Image size 400×400. M8 digital microscope (Precipoint), 100× oil immersion. Peripheral blood smear
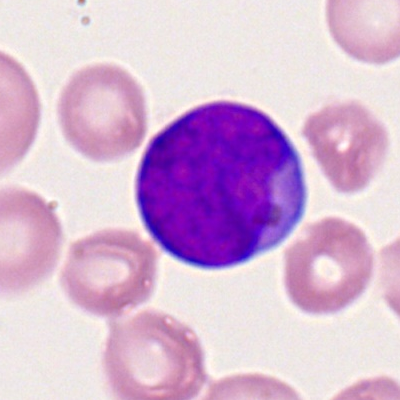 This is a myeloid blast.